Bone marrow smear
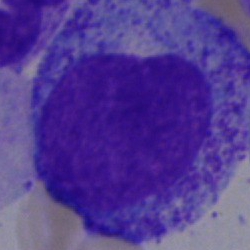Q: What is the morphological classification of this cell?
A: This is a promyelocyte.